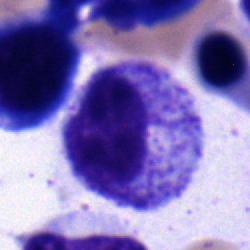
Myelocyte.